40× oil immersion · single-cell crop · bone marrow aspirate smear:
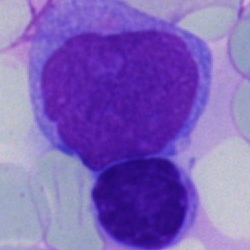
Blast cell.